Peripheral blood smear
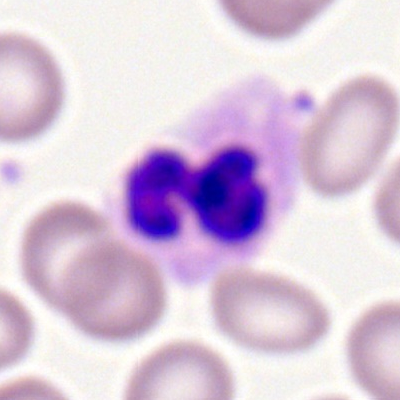
The cell shown is a polymorphonuclear neutrophil.